Bone marrow smear: 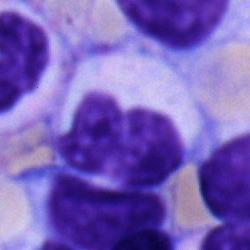
Q: What is shown here?
A: A segmented neutrophil.